Bone marrow smear: 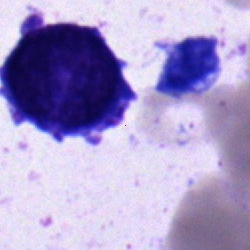{"cell_type": "blast"}